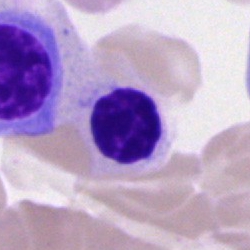

A nucleated red blood cell.